Bone marrow smear. Image size 250×250.
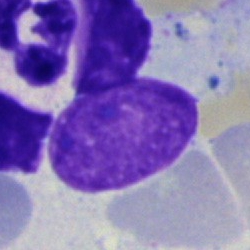
Cell type = artefact.